Cropped around one cell. Bone marrow smear. Brightfield, 40× oil-immersion objective.
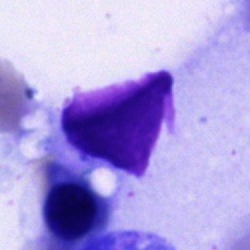
Q: What is shown here?
A: It is an artifact.